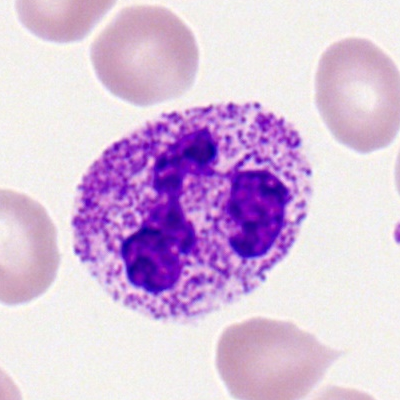 A segmented neutrophil on a peripheral blood smear.